Bone marrow aspirate smear; 250×250.
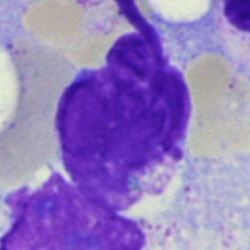

An artifact.